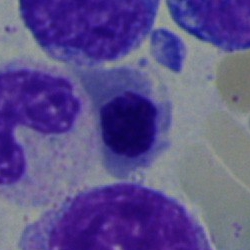
Morphology consistent with a nucleated red blood cell.